Image size 400×400 · peripheral blood smear — 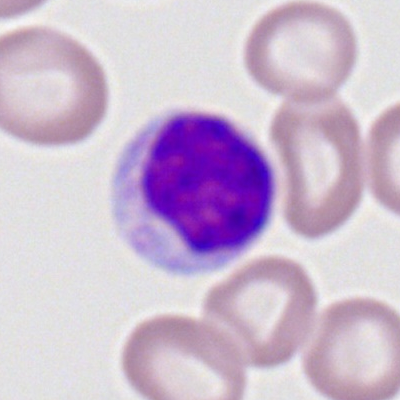Typical lymphocyte.